Bone marrow aspirate smear; MGG-stained.
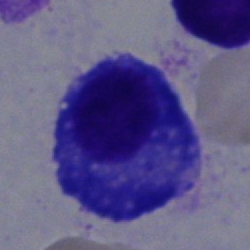 Classification = plasmacyte.